40× objective, oil immersion · bone marrow aspirate smear — 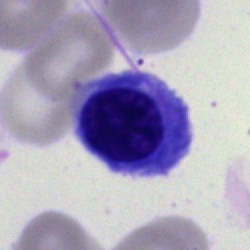

Cell type = nucleated red cell.